MGG-stained · bone marrow smear:
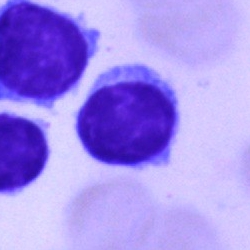 Cell = lymphocyte.